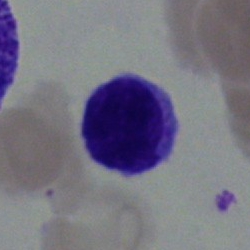

Morphology → lymphocyte.